40× oil immersion · bone marrow aspirate smear: 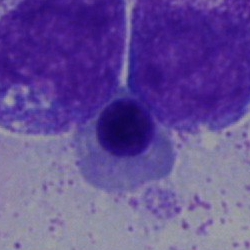 Specimen: bone marrow smear.
Morphological class: erythroblast.
Lineage: erythroid.